Bone marrow aspirate smear — 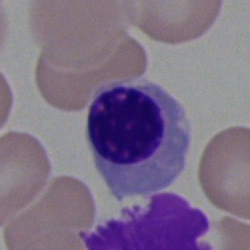

The cell type is erythroblast.